Bone marrow smear
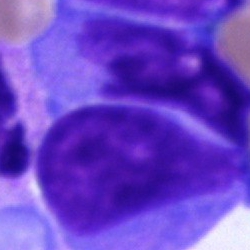Q: What type of cell is this?
A: A blast cell.